Bone marrow smear · brightfield, 40× oil-immersion objective.
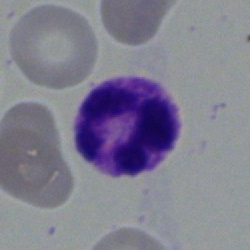
Q: Identify the cell.
A: Segmented neutrophil.